250×250 px. Bone marrow aspirate smear. Cropped around one cell
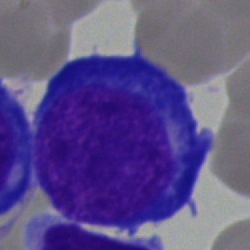 {"cell_type": "erythroblast"}